Bone marrow smear — 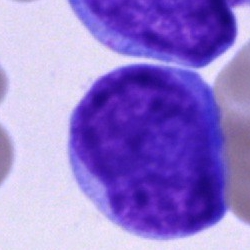
{"cell_type": "blast"}